Bone marrow smear · 250 by 250 pixels
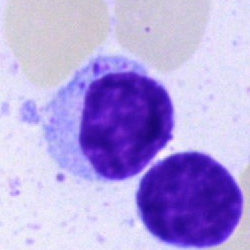This is a lymphocyte.